Bone marrow aspirate smear: 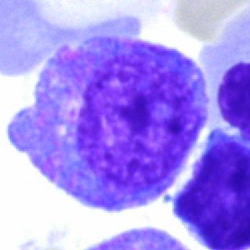

The cell shown is a promyelocyte.